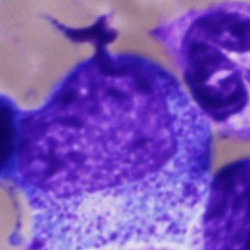 This is a progranulocyte.